MGG-stained. 250×250 px. Bone marrow aspirate smear:
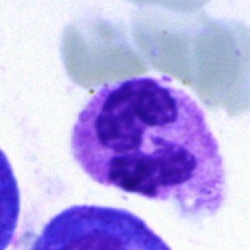

Morphological class: polymorphonuclear neutrophil.